Bone marrow smear: 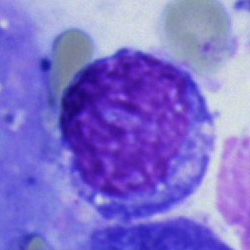Specimen: bone marrow aspirate smear.
Morphological class: blast cell.